Bone marrow smear · image size 250×250 — 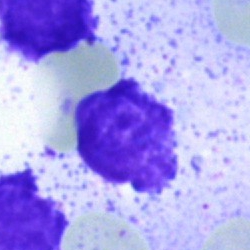 Specimen: bone marrow aspirate smear.
Cell: artifact.